Bone marrow aspirate smear.
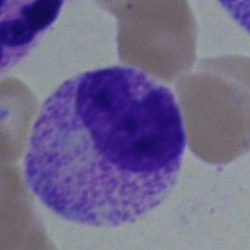 Metamyelocyte.